Bone marrow smear:
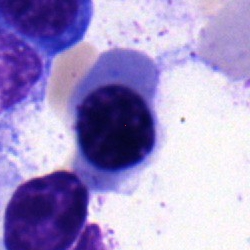 Q: What cell is this?
A: A normoblast.